Bone marrow aspirate smear — 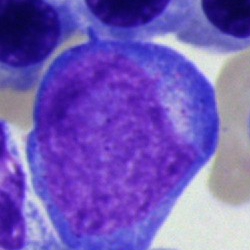 Morphology consistent with a pronormoblast.